250×250 px · bone marrow aspirate smear: 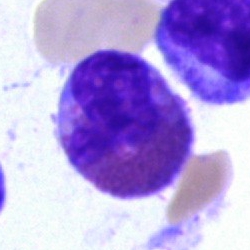
Q: What cell is this?
A: Eosinophil.